Bone marrow smear. Cell of interest centered in the field. 40× oil immersion: 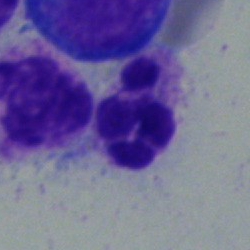
Q: Identify the cell.
A: This is a polymorphonuclear neutrophil.